May-Grünwald-Giemsa/Pappenheim stain; bone marrow smear; image size 250×250
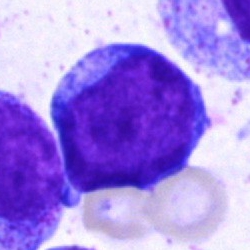 Morphology — blast.